Bone marrow aspirate smear; Pappenheim-stained:
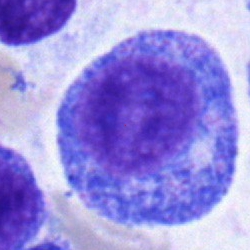

Impression — promyelocyte.